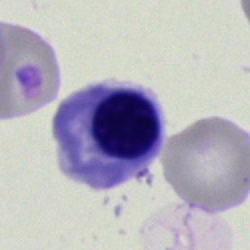 Morphological class: normoblast.